Bone marrow smear: 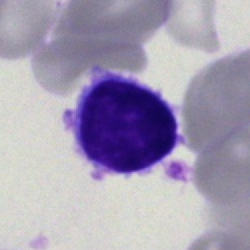 The cell type is lymphocyte.